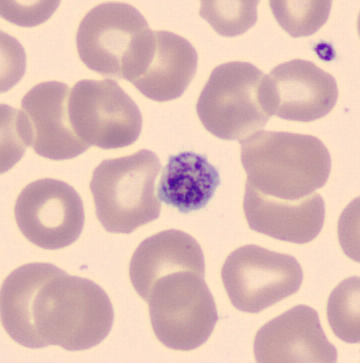
A thrombocyte on a peripheral blood smear.